Bone marrow aspirate smear; 250 by 250 pixels; May-Grünwald-Giemsa stain:
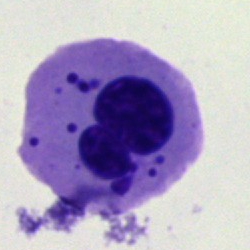 Nucleated red cell.